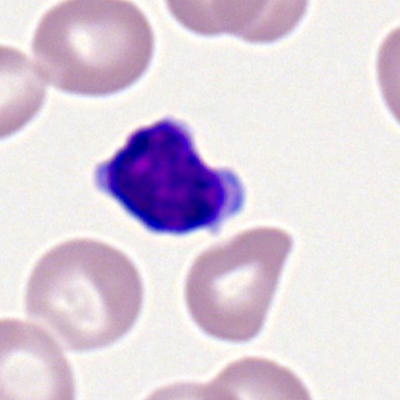 Specimen: peripheral blood film.
Cell: lymphocyte.